Peripheral blood smear. 400 by 400 pixels.
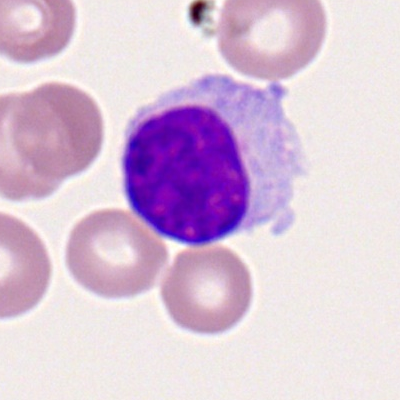
A lymphocyte.